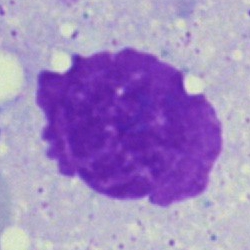
Artefact.